Bone marrow aspirate smear.
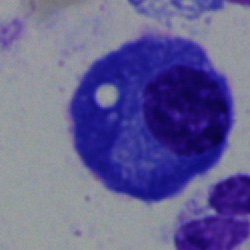

This is a plasma cell.